Bone marrow aspirate smear
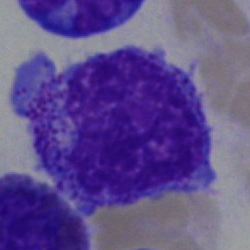 Morphology consistent with a myelocyte.